Bone marrow aspirate smear — 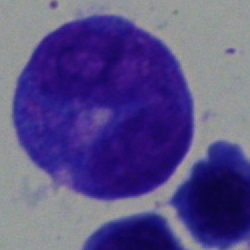

Impression — progranulocyte.